Cropped around one cell. Bone marrow aspirate smear. 40× objective, oil immersion — 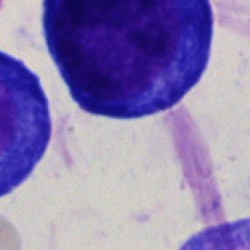 Morphology consistent with an unidentifiable cell.